Bone marrow smear. Image size 250×250:
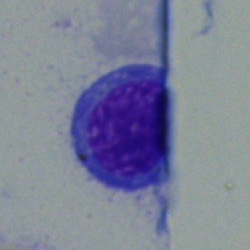
Showing a nucleated red cell.